Bone marrow aspirate smear
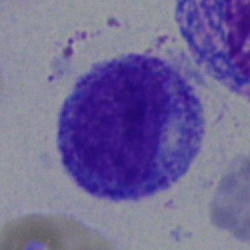 This is a promyelocyte.